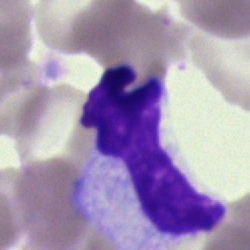 Impression → artifact.